Bone marrow aspirate smear; single-cell crop.
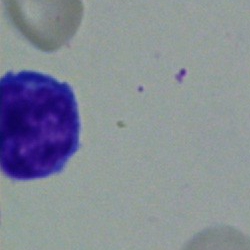
A lymphocyte.